Bone marrow smear — 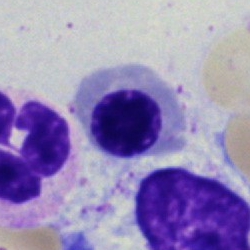Morphology consistent with a nucleated red cell.